Bone marrow aspirate smear.
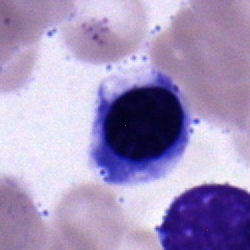Specimen: bone marrow smear.
Cell type: nucleated red cell.
Lineage: erythroid.